Bone marrow aspirate smear
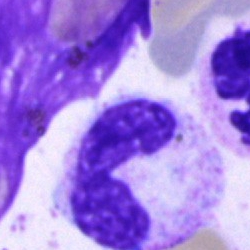Morphology — stab cell.